250 by 250 pixels. Bone marrow aspirate smear.
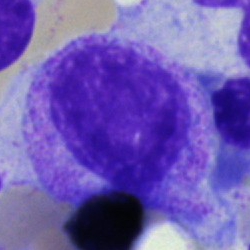

A promyelocyte.